Bone marrow aspirate smear:
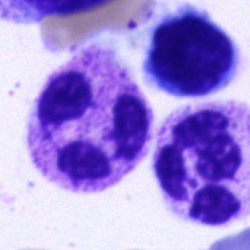 This is a segmented neutrophil.